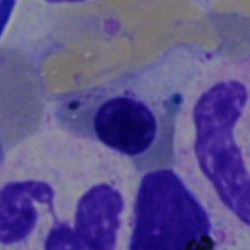Specimen: bone marrow aspirate smear.
Cell type: normoblast.
Lineage: erythroid.